Bone marrow aspirate smear.
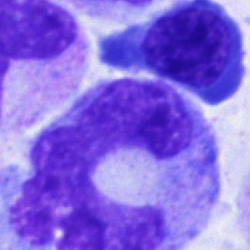The morphological class is monocyte.